Single-cell crop; bone marrow aspirate smear — 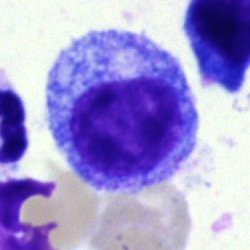

Morphology consistent with a progranulocyte.